250×250 px · cropped around one cell · bone marrow smear.
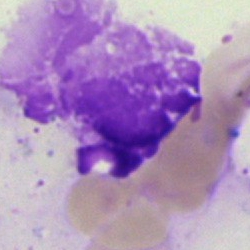{"cell_type": "artifact"}